250 by 250 pixels. Bone marrow aspirate smear.
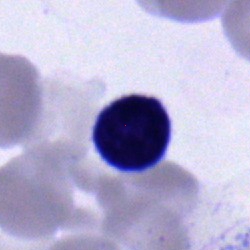 Showing a lymphocyte.